Bone marrow smear — 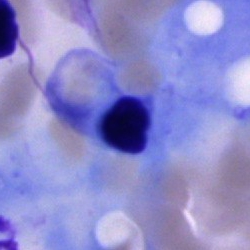This is an artefact.